MGG-stained; bone marrow smear — 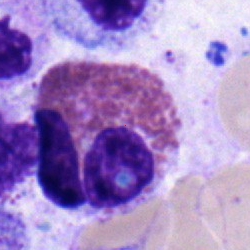
The cell shown is an eosinophil.